Bone marrow aspirate smear · cell of interest centered in the field · MGG-stained: 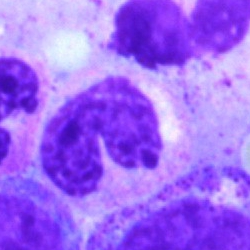
Cell type = stab cell.